Single-cell crop; peripheral blood smear — 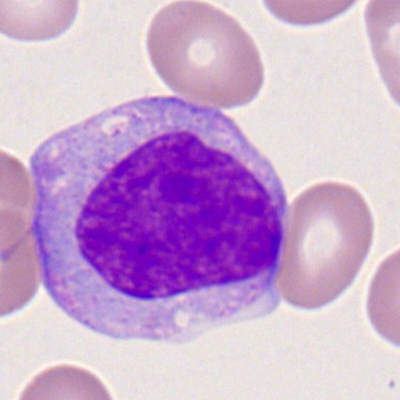 Classification: monoblast.